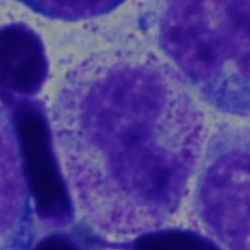
Bone marrow aspirate smear, cell at the center — metamyelocyte.